May-Grünwald-Giemsa/Pappenheim stain. Bone marrow aspirate smear:
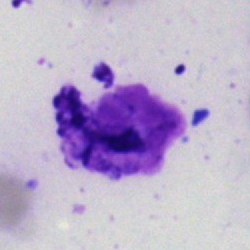Classification — artifact.